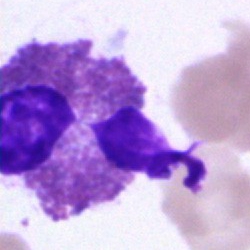
An eosinophilic granulocyte.